400 by 400 pixels · peripheral blood smear · 100× oil immersion
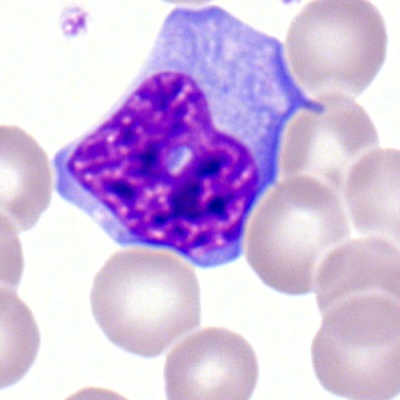 Cell — atypical lymphocyte.